Bone marrow aspirate smear:
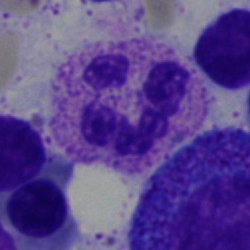 Cell at the center identified as a segmented neutrophil.